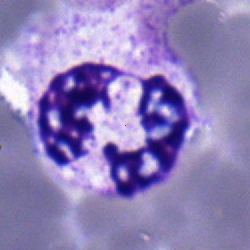Classification = polymorphonuclear neutrophil.